Brightfield microscopy, 40× oil immersion; bone marrow aspirate smear; 250×250 px:
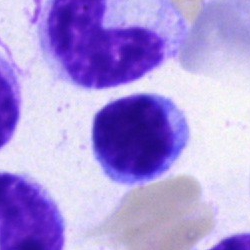 Impression → lymphocyte.